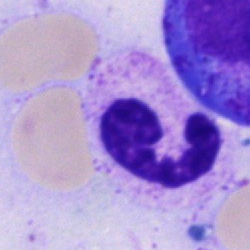
Cell: polymorphonuclear neutrophil.